May-Grünwald-Giemsa stain; bone marrow smear; brightfield microscopy, 40× oil immersion
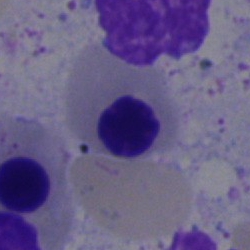 Morphology consistent with a nucleated red cell.